Bone marrow smear — 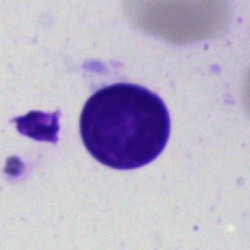Cell type = lymphocyte.